Bone marrow smear. Single-cell crop. 250×250
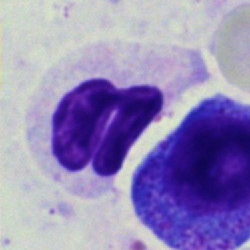{"cell_type": "segmented neutrophil"}